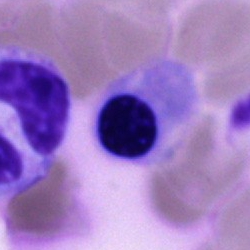 The cell is nucleated red blood cell.